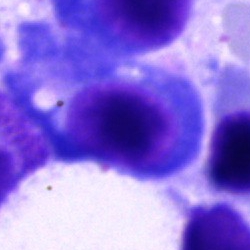 A plasmacyte.